Brightfield microscopy, 40× oil immersion; Pappenheim-stained; bone marrow aspirate smear — 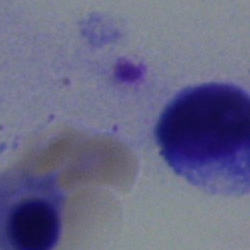 {"cell_type": "normoblast", "lineage": "erythroid"}